Bone marrow smear — 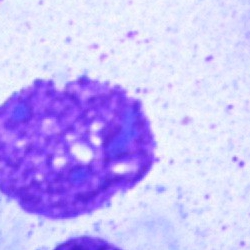

Impression → artifact.